Bone marrow smear; cell of interest centered in the field
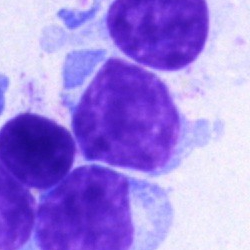

Q: What type of cell is this?
A: Lymphocyte.